Bone marrow aspirate smear. 40× oil immersion:
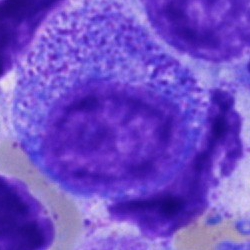Cell type — progranulocyte.